Bone marrow aspirate smear · 250×250 — 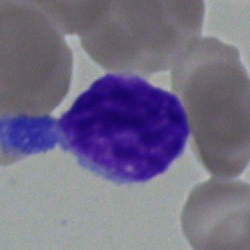
Showing a lymphocyte.